Bone marrow aspirate smear; field centered on one cell; Pappenheim-stained: 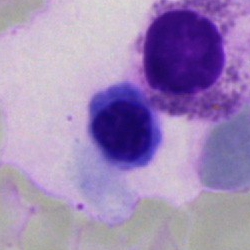This is a normoblast.